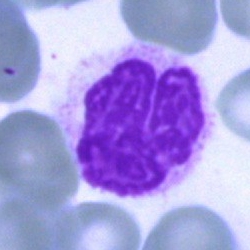 Classification = artifact.